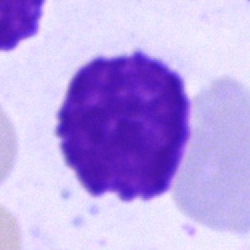

The cell shown is an artifact.